Bone marrow aspirate smear
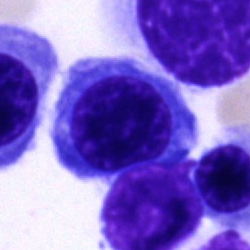Morphology → nucleated red blood cell.